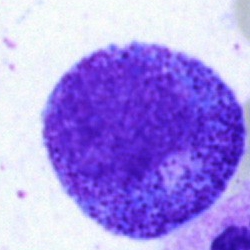

Morphological class = progranulocyte.